Bone marrow aspirate smear. 40× oil immersion. MGG-stained: 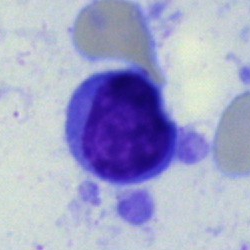 Morphology → lymphocyte.